Bone marrow aspirate smear: 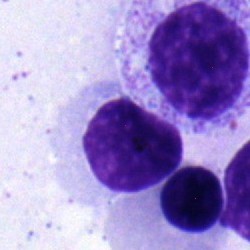
Showing a lymphocyte.